Bone marrow smear · May-Grünwald-Giemsa/Pappenheim stain.
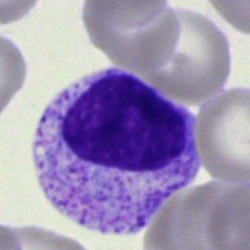Specimen: bone marrow aspirate smear.
Classification: myelocyte.